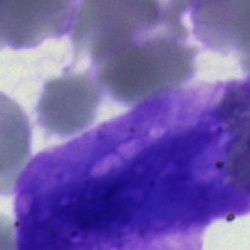 Morphological class — artefact.